Peripheral blood smear: 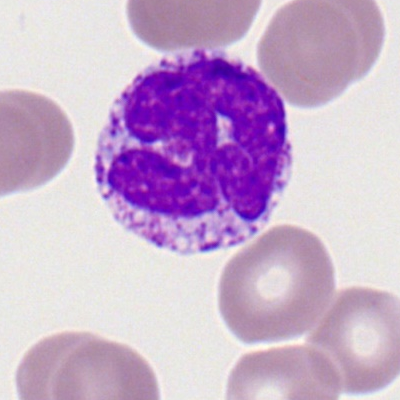 Specimen: peripheral blood smear.
Cell type: monocyte.